Bone marrow smear
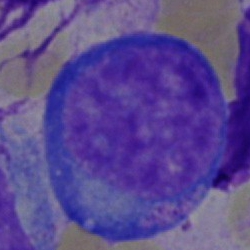
Morphology → blast.